Bone marrow aspirate smear
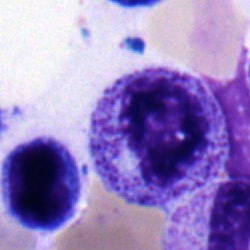
The cell shown is a myelocyte.